Bone marrow smear
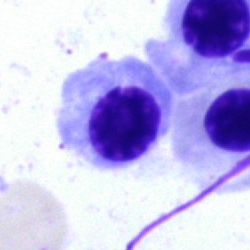Q: What type of cell is this?
A: It is a nucleated red cell.